Bone marrow aspirate smear; brightfield microscopy, 40× oil immersion:
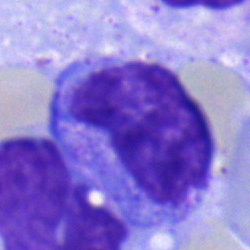 Monocyte.